Cell of interest centered in the field; bone marrow smear
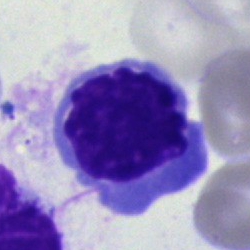
Specimen: bone marrow smear.
Cell: normoblast.
Lineage: erythroid.